Pappenheim-stained; bone marrow smear; cell of interest centered in the field
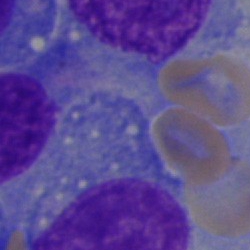

Showing a blast cell.